Bone marrow aspirate smear; May-Grünwald-Giemsa/Pappenheim stain: 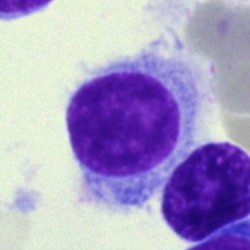Cell: hairy cell.